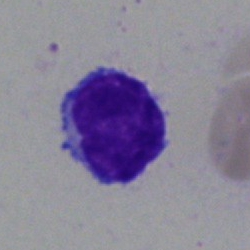

{"cell_type": "lymphocyte"}